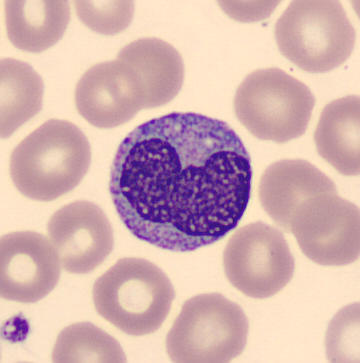

Showing a monocyte.

Peripheral blood film.